Bone marrow aspirate smear; 40× objective, oil immersion; 250 by 250 pixels.
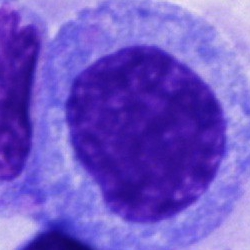 Cell type — blast cell.